Bone marrow aspirate smear:
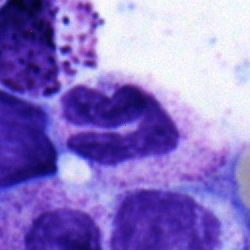
Cell at the center identified as a band neutrophil.